Bone marrow smear · single-cell crop · MGG-stained
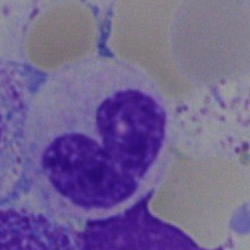Specimen: bone marrow aspirate smear.
Cell: neutrophil (band).
Lineage: myeloid.